Bone marrow aspirate smear.
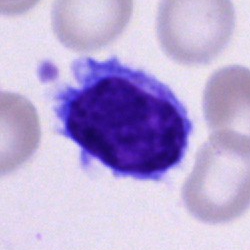 Impression → lymphocyte.